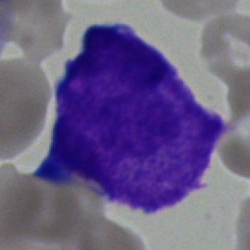 Single-cell crop from a bone marrow smear: blast cell.